40× objective, oil immersion · Pappenheim-stained · bone marrow aspirate smear — 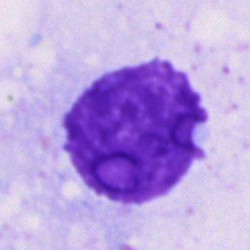Cell: artifact.